Imaged on a CellaVision DM96 analyser; peripheral blood film: 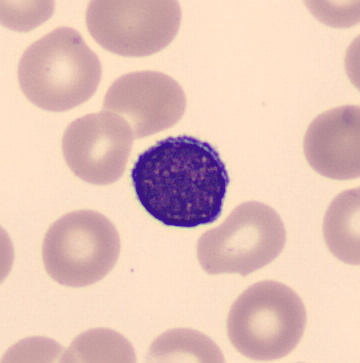 Showing a lymphocyte.